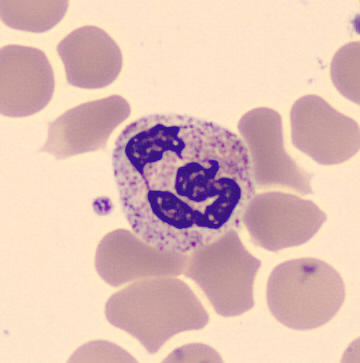 Acquisition: Peripheral blood smear; May Grünwald-Giemsa stain.

Classification = polymorphonuclear neutrophil.